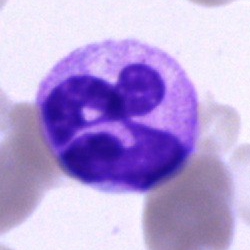
Q: What is shown here?
A: It is a neutrophil (segmented).